Bone marrow aspirate smear: 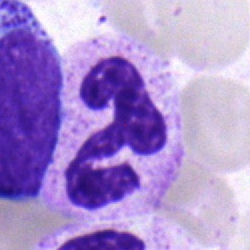

Morphology consistent with a neutrophil (segmented).